Bone marrow smear — 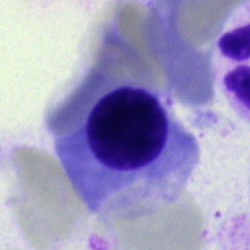

Morphological class: erythroblast.